Bone marrow aspirate smear — 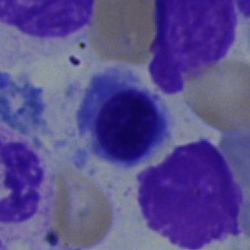

Cell: erythroblast.